Brightfield microscopy, 40× oil immersion. Bone marrow aspirate smear — 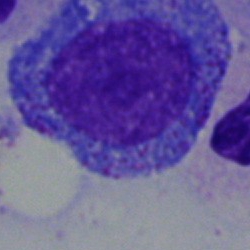
A promyelocyte.